Bone marrow aspirate smear:
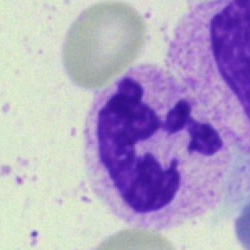

Q: What type of cell is this?
A: A polymorphonuclear neutrophil.